Bone marrow smear; brightfield microscopy, 40× oil immersion: 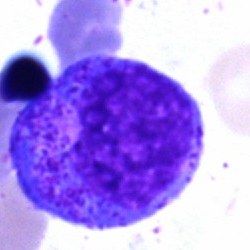 Showing a progranulocyte.